Bone marrow aspirate smear · cropped around one cell
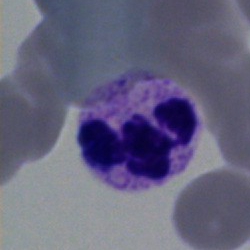 This is a segmented neutrophil.